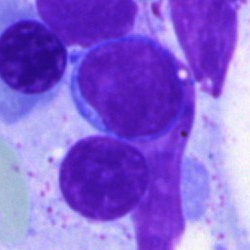
Morphology → lymphocyte.